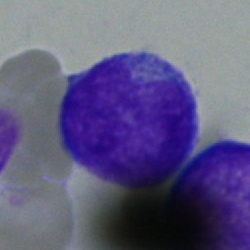

Specimen: bone marrow smear.
Cell type: blast.